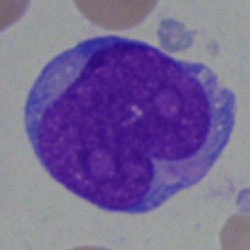Cell type — blast cell.